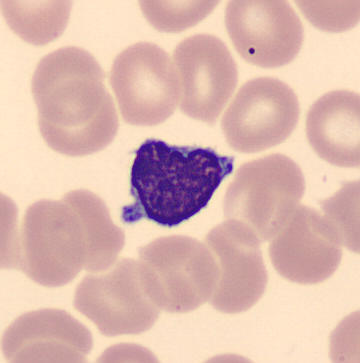Identified as a lymphocyte.